Bone marrow smear.
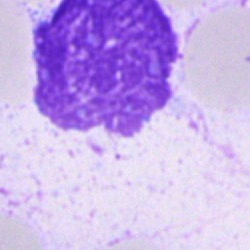
An artefact.